Peripheral blood smear: 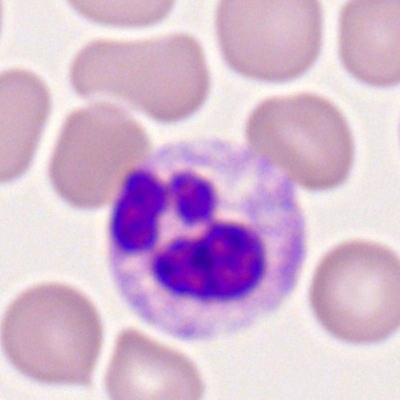

Specimen: peripheral blood film.
Classification: polymorphonuclear neutrophil.
Lineage: myeloid.